250×250 px · bone marrow aspirate smear
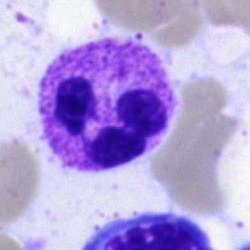 Q: What is the morphological classification of this cell?
A: A polymorphonuclear neutrophil.